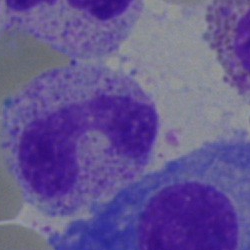

Cell — band neutrophil.